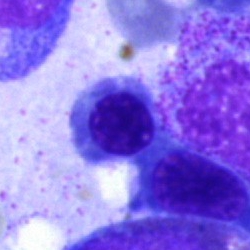 Q: What type of cell is this?
A: An erythroblast.